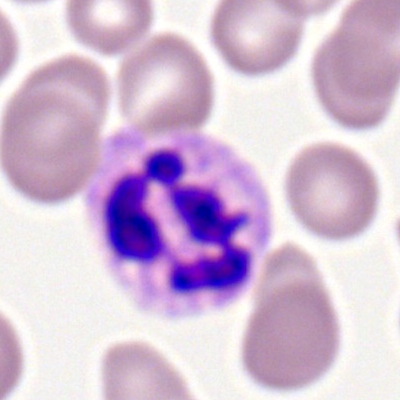
Q: What cell is this?
A: This is a neutrophil (segmented).